Bone marrow aspirate smear; Pappenheim-stained; field centered on one cell — 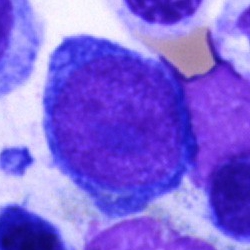

The morphological class is pronormoblast.